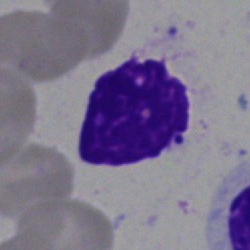 Q: What is shown here?
A: An artefact.